Bone marrow smear — 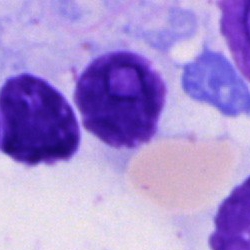Artefact.